Bone marrow smear: 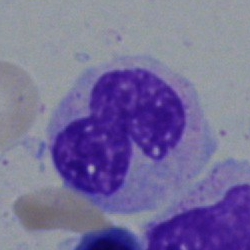Specimen: bone marrow aspirate smear.
Morphological class: monocyte.
Lineage: myeloid.